Bone marrow smear — 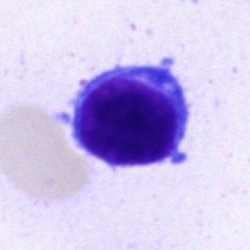This is a lymphocyte.